Peripheral blood film · single-cell crop: 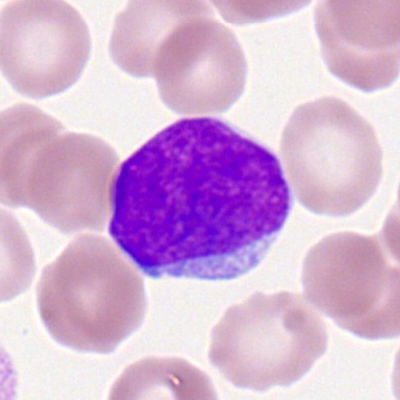
Impression — myeloid blast.